Bone marrow aspirate smear: 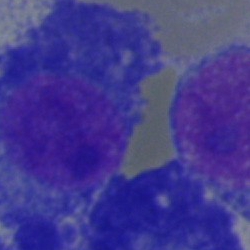 Showing a plasmacyte.